MGG-stained · bone marrow smear:
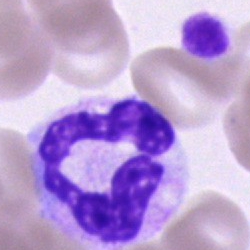 Cell at the center identified as a segmented neutrophil.